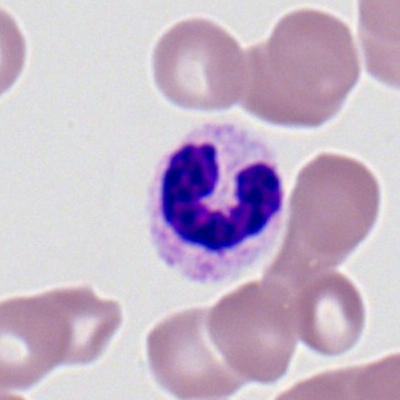
Q: What cell is this?
A: This is a neutrophil (band).